Bone marrow aspirate smear.
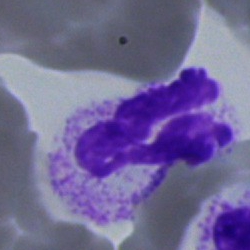Classification: neutrophil (segmented).